Bone marrow smear: 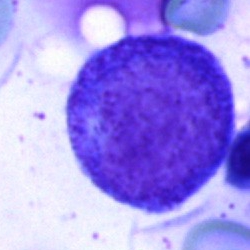
Cell = progranulocyte.